Peripheral blood film — 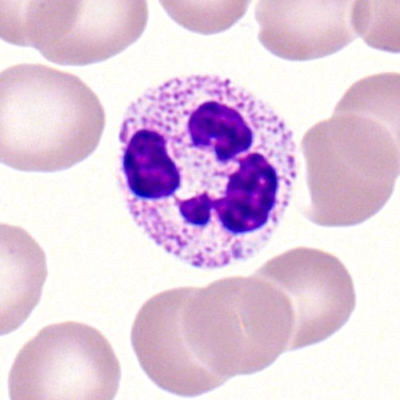
Cell type: segmented neutrophil.